Bone marrow smear. Brightfield, 40× oil-immersion objective: 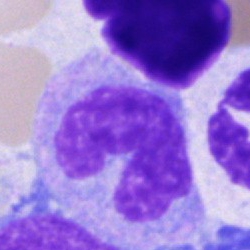 Q: What is the morphological classification of this cell?
A: A monocyte.